Bone marrow aspirate smear: 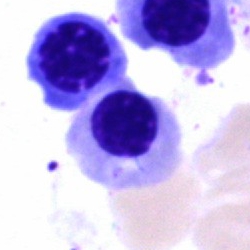
Cell = normoblast.